Bone marrow smear:
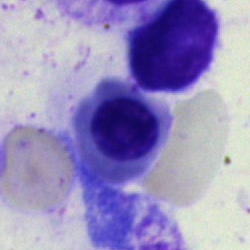Impression — nucleated red blood cell.